Bone marrow aspirate smear
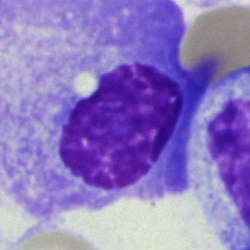 Plasma cell.